MGG-stained; bone marrow aspirate smear; field centered on one cell:
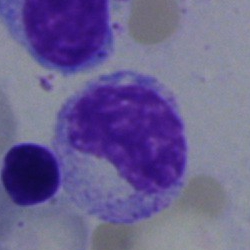Specimen: bone marrow aspirate smear.
Cell: metamyelocyte.